Bone marrow smear · 250×250 — 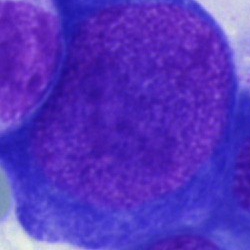 Showing a pronormoblast.